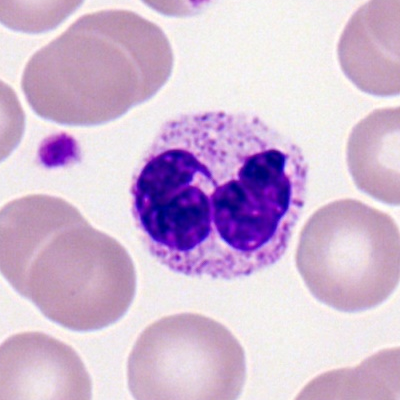
Peripheral blood film, cell at the center — neutrophil (segmented).